Cell of interest centered in the field · bone marrow aspirate smear · image size 250×250.
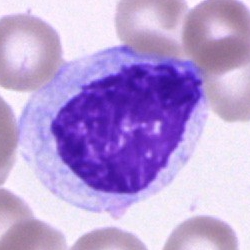Unidentifiable cell.